Bone marrow smear:
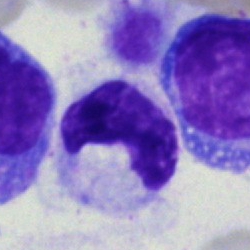
Morphological class = monocyte.